Peripheral blood smear:
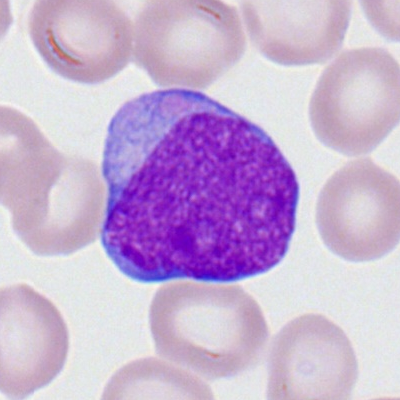

Impression → myeloid blast.